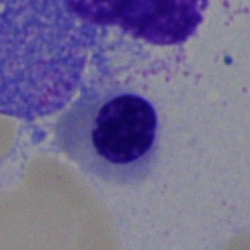The cell type is normoblast.